Pappenheim-stained · 40× oil immersion · bone marrow smear:
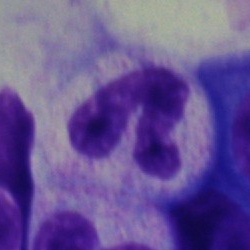This is a segmented neutrophil.